Bone marrow smear; 40× oil immersion.
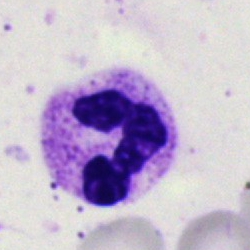
A polymorphonuclear neutrophil.